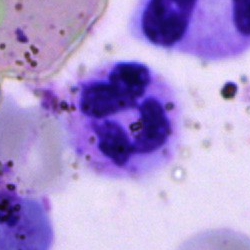
Showing a neutrophil (segmented).